Bone marrow aspirate smear — 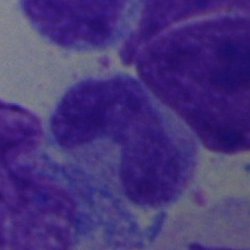

{"cell_type": "metamyelocyte", "lineage": "myeloid"}